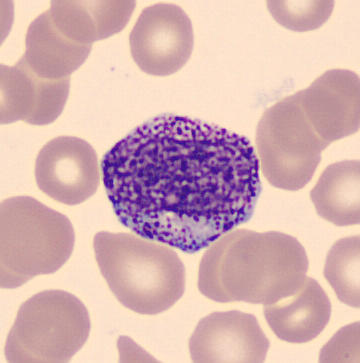Cell: myelocyte.
Acquisition: Peripheral blood film.